Bone marrow smear · Pappenheim-stained
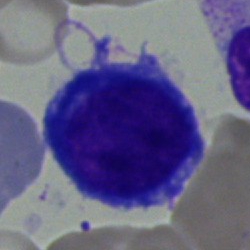

Impression — proerythroblast.